Image size 250×250; bone marrow smear; cropped around one cell — 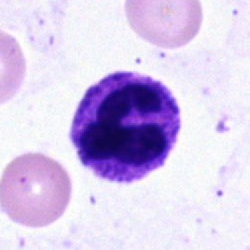

The cell shown is a polymorphonuclear neutrophil.